Romanowsky-stained; peripheral blood smear.
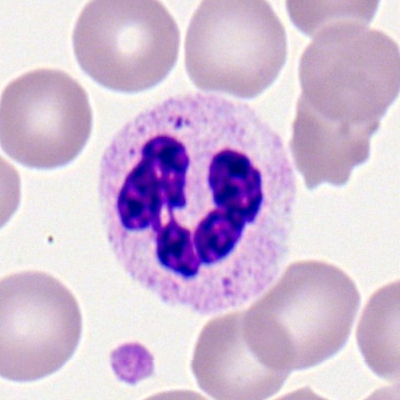
Segmented neutrophil.